Bone marrow smear: 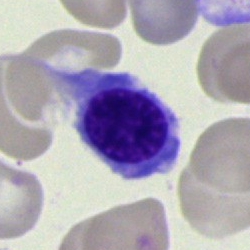

The cell type is erythroblast.